Single-cell crop. Bone marrow aspirate smear.
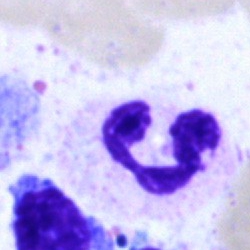

Neutrophil (segmented).